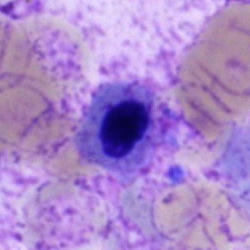

Morphology consistent with a nucleated red blood cell.